Brightfield, 40× oil-immersion objective. Bone marrow aspirate smear:
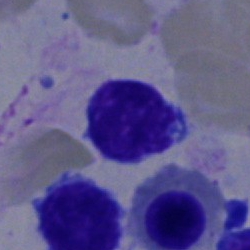 Q: What type of cell is this?
A: A lymphocyte.